Bone marrow smear — 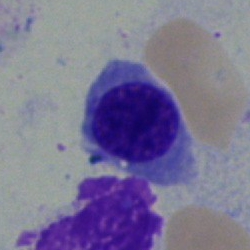

Q: Identify the cell.
A: This is a normoblast.